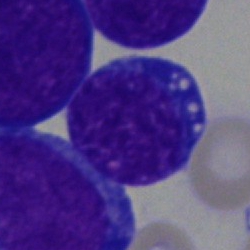 The morphological class is blast.